Bone marrow smear.
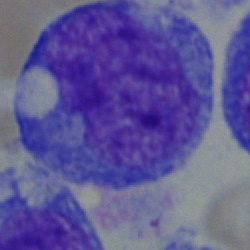

Classification: blast cell.